250×250 px. May-Grünwald-Giemsa stain. Bone marrow smear
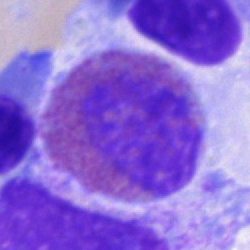The cell type is eosinophil.